Bone marrow aspirate smear; MGG-stained; cropped around one cell:
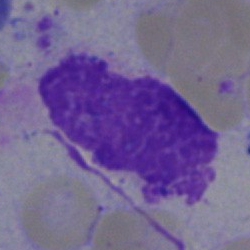

Morphology consistent with an artifact.